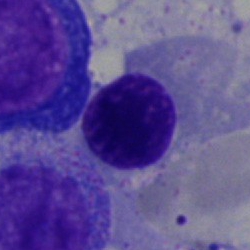
A normoblast on a bone marrow smear.